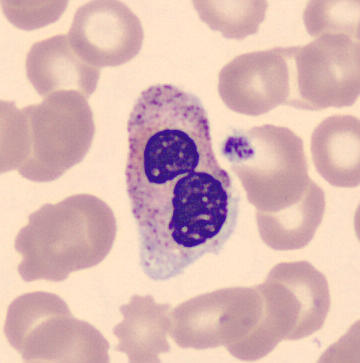

Peripheral blood film. Cell at the center identified as a segmented neutrophil.